Peripheral blood smear; 400×400 px
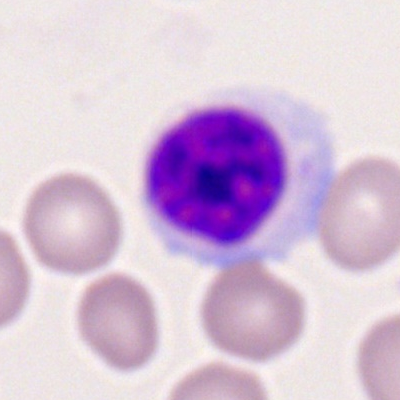 A typical lymphocyte.